Peripheral blood smear
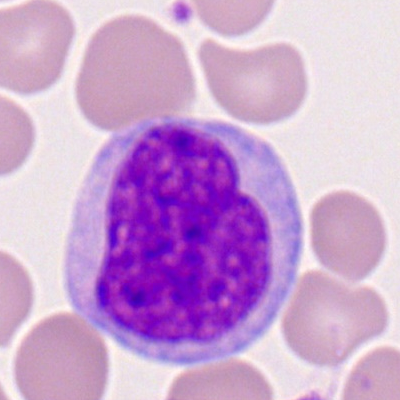

Specimen: peripheral blood smear.
Classification: monocyte.
Lineage: myeloid.